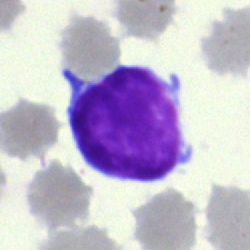Q: Identify the cell.
A: It is a lymphocyte.